MGG-stained. Bone marrow aspirate smear. Cropped around one cell
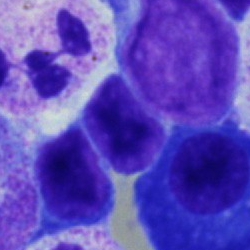Lymphocyte.